Bone marrow smear — 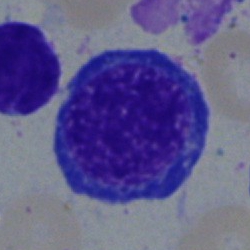This is a nucleated red blood cell.